Bone marrow smear · 250 by 250 pixels.
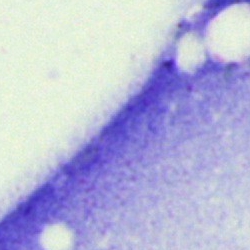 Cell type = artefact.